Bone marrow smear.
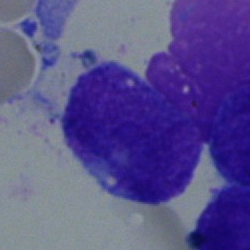
{"cell_type": "blast"}